Brightfield, 40× oil-immersion objective. 250 by 250 pixels. Bone marrow smear:
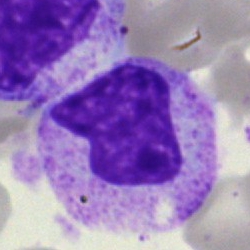
Band-form neutrophil.